Peripheral blood smear:
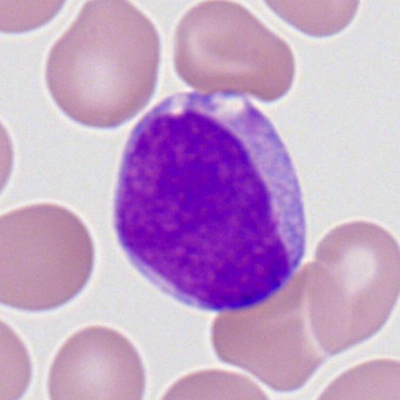Morphology consistent with a myeloid blast.